Bone marrow aspirate smear.
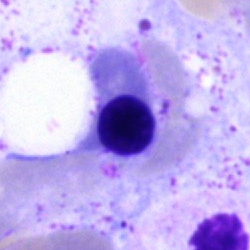This is a nucleated red blood cell.